Peripheral blood smear:
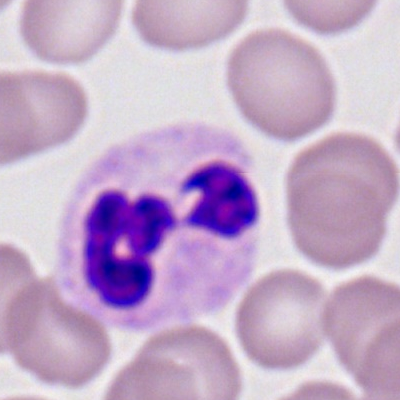{"cell_type": "neutrophil (segmented)", "lineage": "myeloid"}